Cropped around one cell. Bone marrow smear. Image size 250×250:
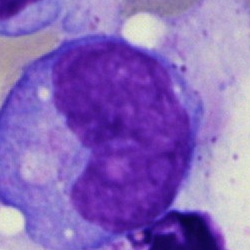This is a monocyte.